May-Grünwald-Giemsa stain; bone marrow aspirate smear:
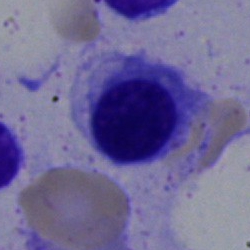

Morphology consistent with a nucleated red cell.